Bone marrow smear:
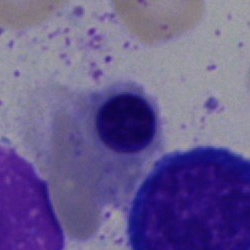

Showing a nucleated red blood cell.